Bone marrow smear
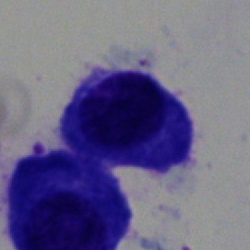 Specimen: bone marrow aspirate smear.
Cell: erythroblast.
Lineage: erythroid.